M8 digital microscope (Precipoint), 100× oil immersion · Romanowsky stain · peripheral blood film — 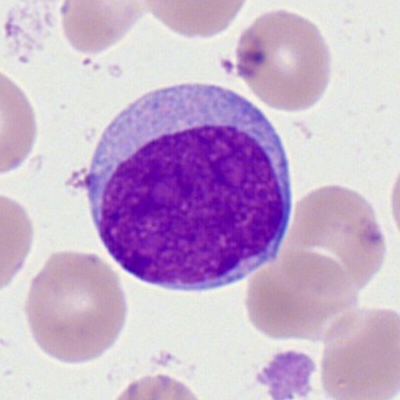Q: What type of cell is this?
A: A myeloblast.